Image size 250×250. Bone marrow aspirate smear.
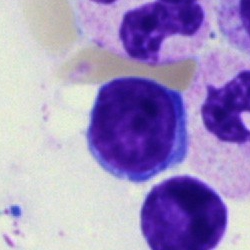

Cell = lymphocyte.